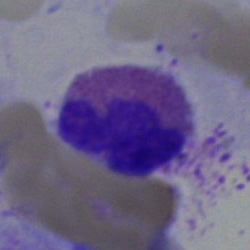 Bone marrow aspirate smear, cell at the center — eosinophilic granulocyte.